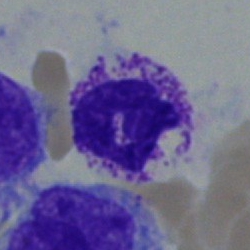This is a segmented neutrophil.